Bone marrow smear.
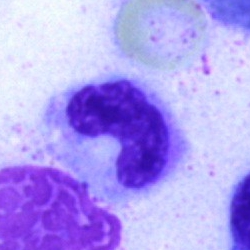 Cell at the center identified as a neutrophil (band).